MGG-stained; bone marrow aspirate smear.
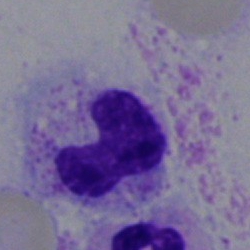

{"cell_type": "band-form neutrophil"}